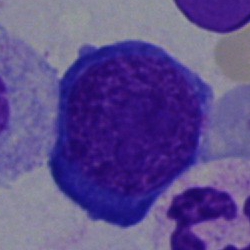
Cell: nucleated red cell.